Field centered on one cell · bone marrow aspirate smear.
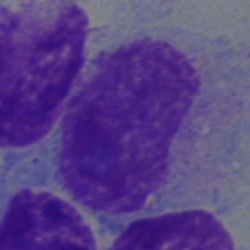Morphology consistent with a blast.